Bone marrow aspirate smear · May-Grünwald-Giemsa/Pappenheim stain: 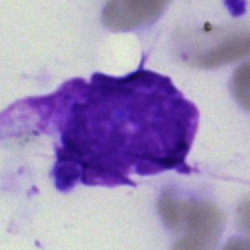
Q: What is shown here?
A: This is an artifact.